Peripheral blood film · 400 by 400 pixels — 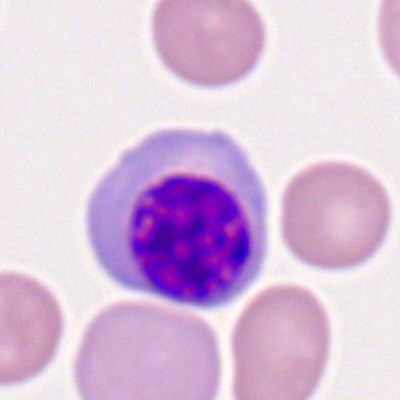 A nucleated red blood cell.